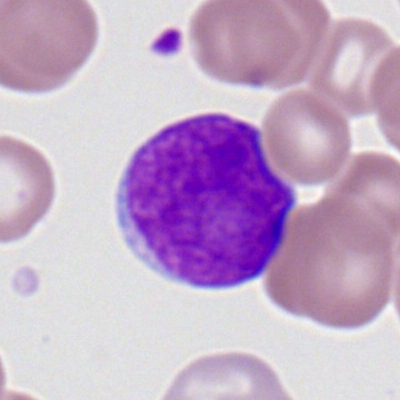Q: What is the morphological classification of this cell?
A: It is a myeloblast.